Image size 250×250. Bone marrow smear
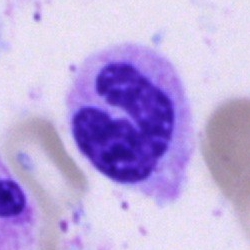 Specimen: bone marrow aspirate smear.
Morphological class: segmented neutrophil.
Lineage: myeloid.